Bone marrow aspirate smear; May-Grünwald-Giemsa/Pappenheim stain:
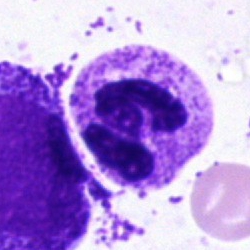
Classification: segmented neutrophil.